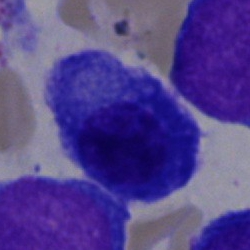

A plasmacyte.